Bone marrow aspirate smear. Pappenheim-stained.
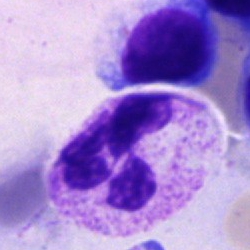 Specimen: bone marrow aspirate smear.
Classification: neutrophil (segmented).